Bone marrow aspirate smear · 40× oil immersion — 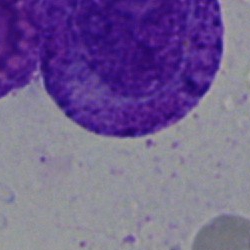 Showing a promyelocyte.